40× oil immersion. May-Grünwald-Giemsa/Pappenheim stain. Bone marrow smear.
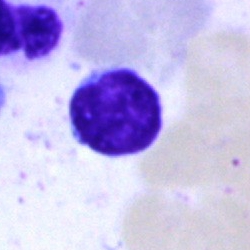 Classification: lymphocyte.